Bone marrow smear: 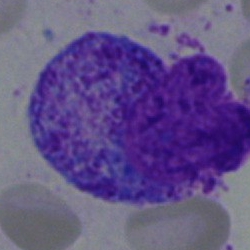

Q: Which cell type is shown here?
A: Progranulocyte.